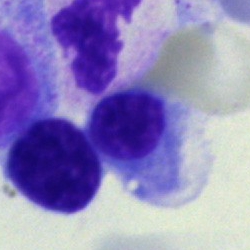

Bone marrow smear showing a nucleated red blood cell.